250×250. Bone marrow aspirate smear.
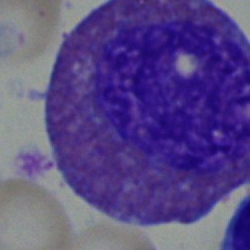 Eosinophil.